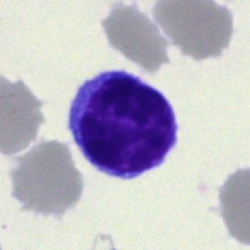 Morphological class = lymphocyte.